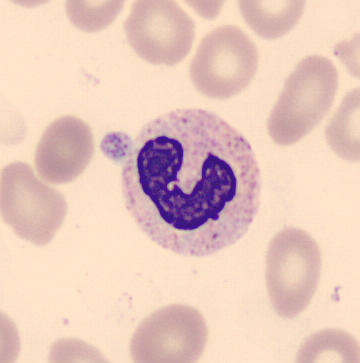 Identified as a stab cell.

Preparation: Peripheral blood film.